Bone marrow aspirate smear. 40× objective, oil immersion. Cell of interest centered in the field:
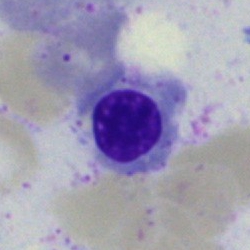Specimen: bone marrow aspirate smear.
Cell type: normoblast.